Bone marrow aspirate smear
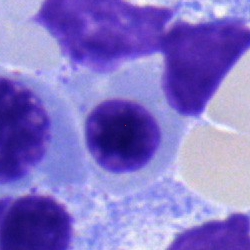

This is an erythroblast.